Bone marrow smear.
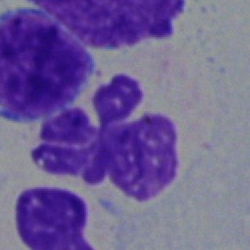

The cell is polymorphonuclear neutrophil.